Bone marrow aspirate smear: 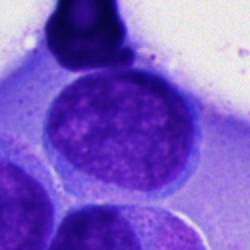The cell type is blast.